Image size 250×250 · bone marrow smear — 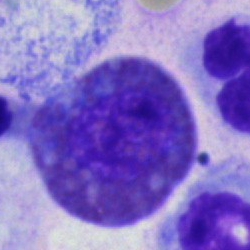The cell shown is an eosinophil.